Bone marrow smear:
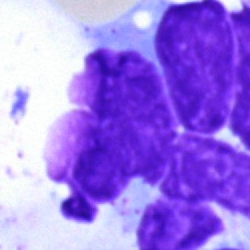
An artefact.